Bone marrow aspirate smear:
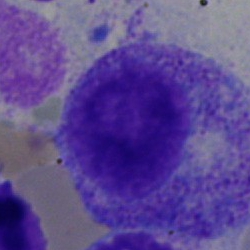
Q: What cell is this?
A: Myelocyte.